Peripheral blood film — 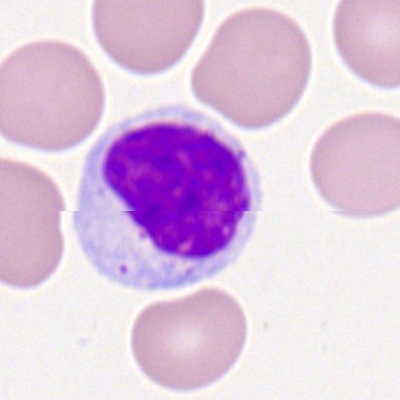Morphology consistent with a lymphocyte.